Bone marrow smear:
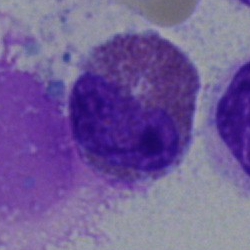
Specimen: bone marrow aspirate smear.
Classification: eosinophil.
Lineage: myeloid.